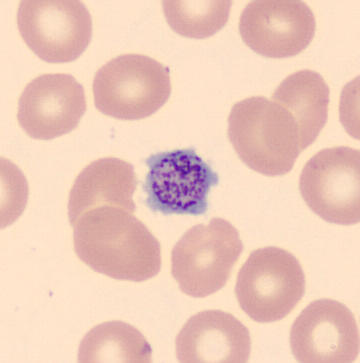
Q: What is shown here?
A: A platelet (thrombocyte).